Bone marrow smear: 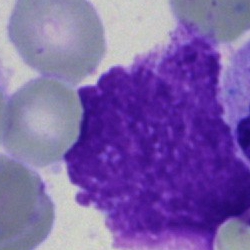

This is an artefact.